Peripheral blood smear: 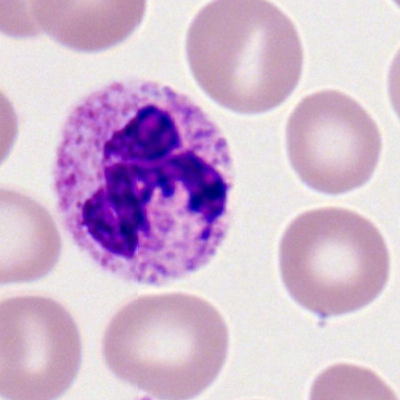
Morphology consistent with a segmented neutrophil.